Bone marrow aspirate smear · May-Grünwald-Giemsa/Pappenheim stain · 40× objective, oil immersion: 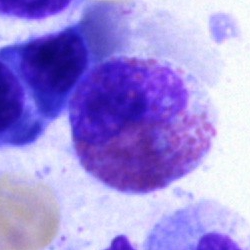Cell: eosinophil.